Single-cell crop. May-Grünwald-Giemsa/Pappenheim stain. Bone marrow aspirate smear
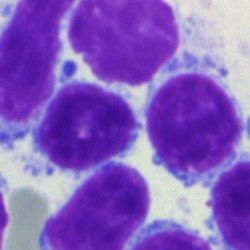 Classification: lymphocyte.